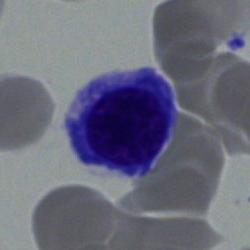

Q: What type of cell is this?
A: It is a normoblast.